Bone marrow aspirate smear — 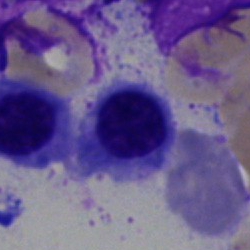
Showing a nucleated red blood cell.